Bone marrow aspirate smear.
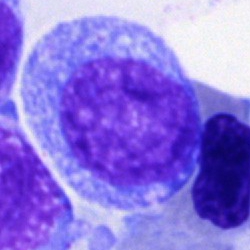Q: What cell is this?
A: A blast cell.